Bone marrow aspirate smear. Single-cell crop:
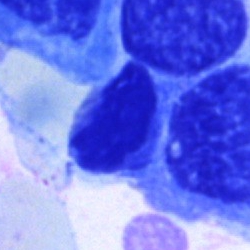Morphology consistent with an artifact.